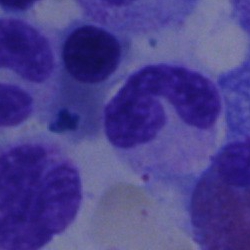
A neutrophil (segmented).